Bone marrow smear.
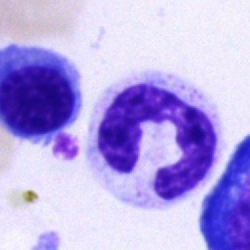
A neutrophil (segmented).